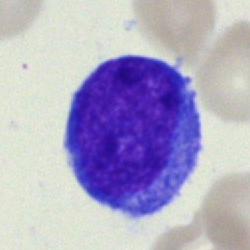

Specimen: bone marrow aspirate smear.
Cell type: blast cell.